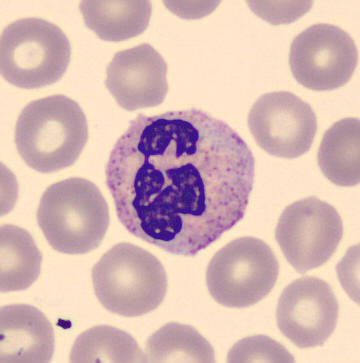 Image: Peripheral blood smear · cropped around one cell.
The classification is segmented neutrophil.